40× oil immersion. Bone marrow smear.
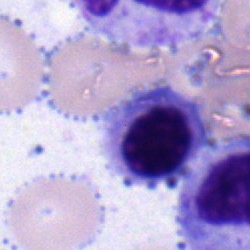 This is an erythroblast.